Bone marrow smear. Brightfield, 40× oil-immersion objective
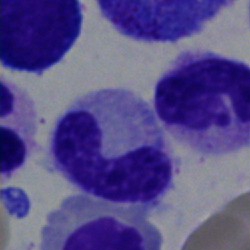
Specimen: bone marrow smear.
Classification: band-form neutrophil.
Lineage: myeloid.